40× oil immersion. Bone marrow smear. 250 by 250 pixels:
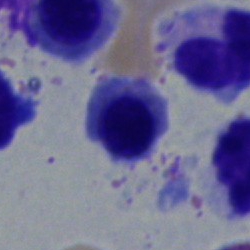 A nucleated red cell.